Brightfield microscopy, 40× oil immersion · bone marrow aspirate smear.
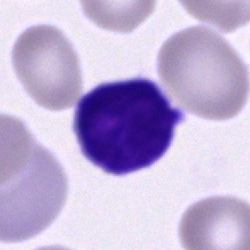

Q: What is the morphological classification of this cell?
A: It is a lymphocyte.